250 by 250 pixels. Cropped around one cell. Bone marrow aspirate smear — 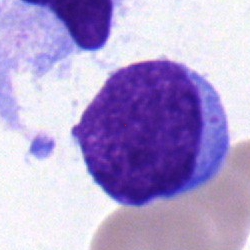Showing a blast.